Bone marrow smear
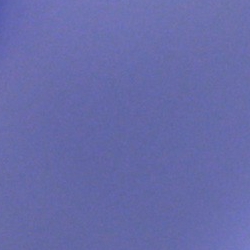
Q: What is shown here?
A: It is an artefact.